Bone marrow smear. 250 by 250 pixels: 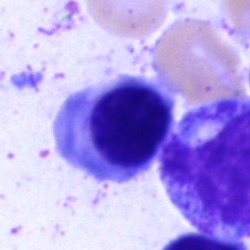 This is a nucleated red cell.